Bone marrow smear · May-Grünwald-Giemsa stain · brightfield microscopy, 40× oil immersion: 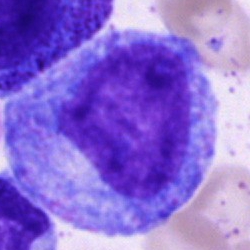
Morphological class — promyelocyte.